40× objective, oil immersion · bone marrow aspirate smear · cell of interest centered in the field
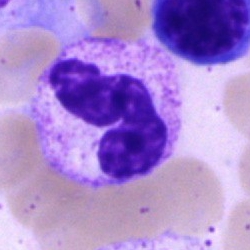

Morphology consistent with a segmented neutrophil.